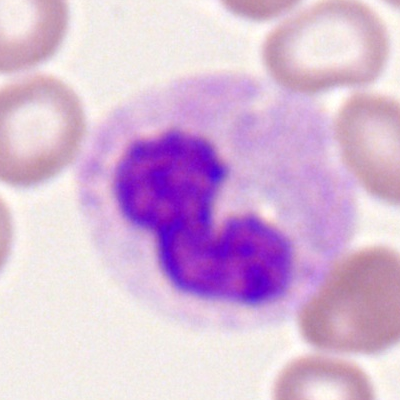

{"cell_type": "polymorphonuclear neutrophil", "lineage": "myeloid"}